Bone marrow aspirate smear · 250 by 250 pixels
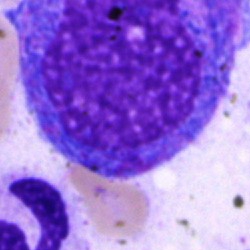
Morphological class: promyelocyte.